Peripheral blood smear. May Grünwald-Giemsa stain. Cropped around one cell.
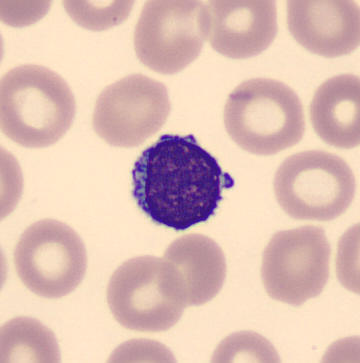
This is a lymphocyte.